Bone marrow aspirate smear. Brightfield microscopy, 40× oil immersion:
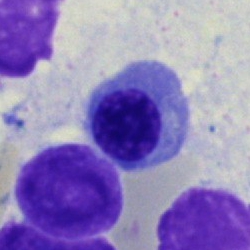
Morphology — normoblast.